40× objective, oil immersion · bone marrow aspirate smear · 250×250:
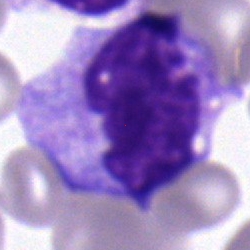

Morphology → monocyte.